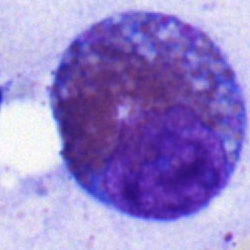 Q: Identify the cell.
A: An eosinophilic granulocyte.